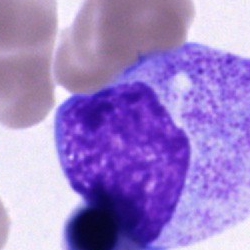Morphology consistent with a progranulocyte.